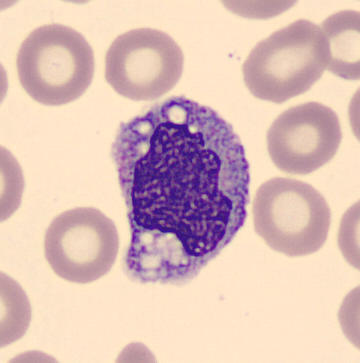
Specimen: peripheral blood smear.
Cell: monocyte.
Lineage: myeloid.